Bone marrow smear. Image size 250×250:
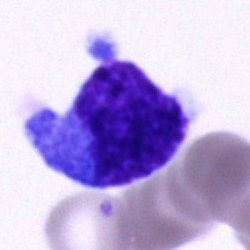 Morphology consistent with a blast cell.